Brightfield, 40× oil-immersion objective; single-cell crop; bone marrow aspirate smear:
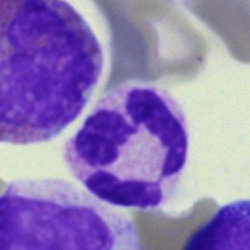 Morphology → polymorphonuclear neutrophil.